40× objective, oil immersion; bone marrow aspirate smear; May-Grünwald-Giemsa stain:
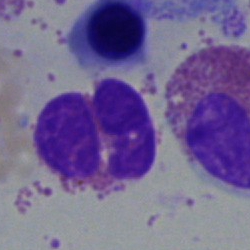Morphological class = eosinophil.